250×250 px · single-cell crop · bone marrow smear:
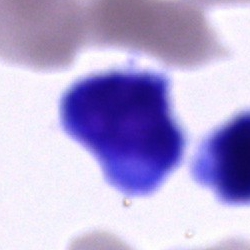The cell is blast.